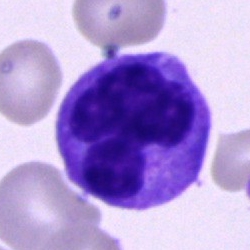Cell type = monocyte.